Bone marrow aspirate smear
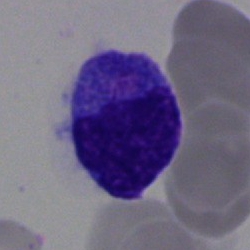
Specimen: bone marrow smear.
Classification: lymphocyte.
Lineage: lymphoid.